Peripheral blood film:
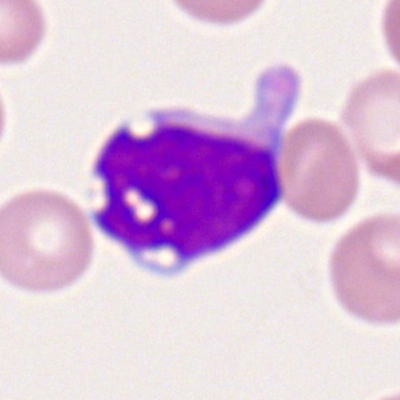

The morphological class is myeloid blast.